Bone marrow aspirate smear. 40× objective, oil immersion: 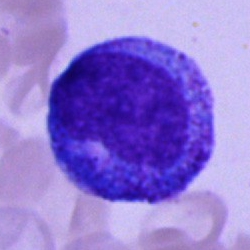
Q: What is the morphological classification of this cell?
A: This is a promyelocyte.